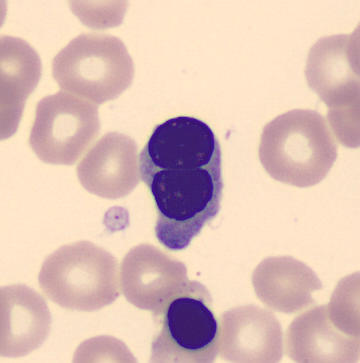

Image: 360×363. Cropped around one cell. Peripheral blood film.
Morphology consistent with an erythroblast.